Romanowsky-stained. 400×400 px. Peripheral blood film — 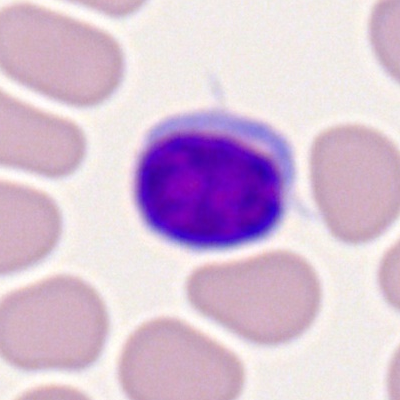 Specimen: peripheral blood smear.
Classification: lymphocyte.
Lineage: lymphoid.